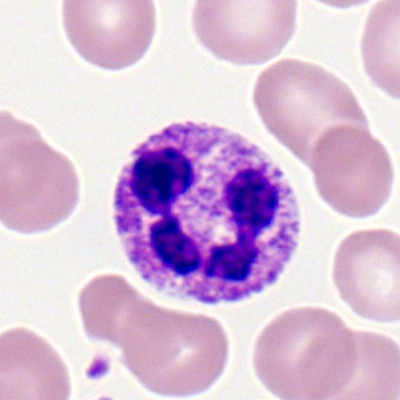
Cell: neutrophil (segmented).